Bone marrow smear:
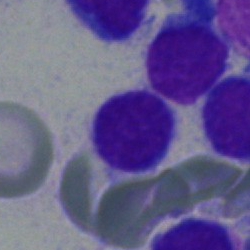

Cell = lymphocyte.